Bone marrow smear.
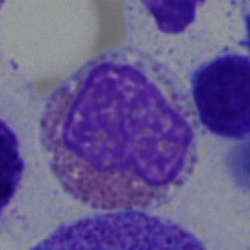The cell shown is an eosinophilic granulocyte.